Bone marrow smear.
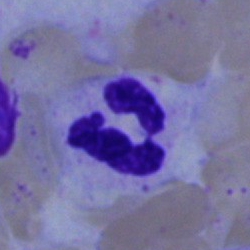
Morphological class: segmented neutrophil.